100× oil immersion; peripheral blood film — 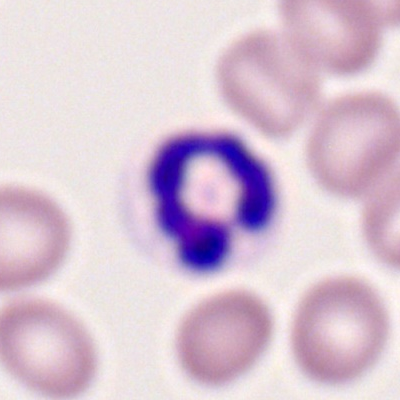This is a segmented neutrophil.